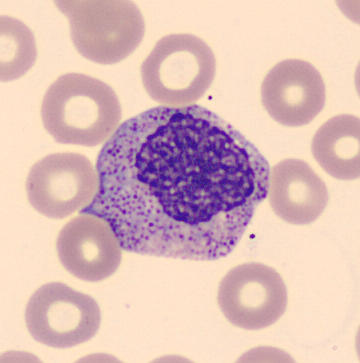
Image: Field centered on one cell; peripheral blood film; MGG stain. Morphology consistent with a myelocyte.